Bone marrow smear; image size 250×250; Pappenheim-stained: 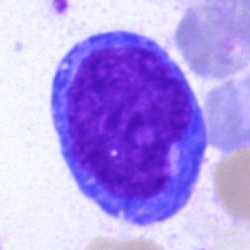

Specimen: bone marrow smear.
Cell type: blast.